Bone marrow smear. 40× oil immersion
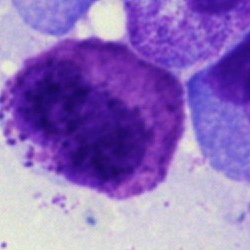

Basophil.